250 by 250 pixels. Bone marrow aspirate smear:
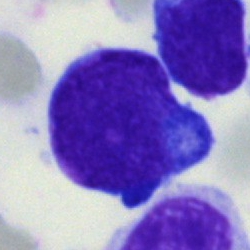

Showing a blast cell.